Bone marrow aspirate smear
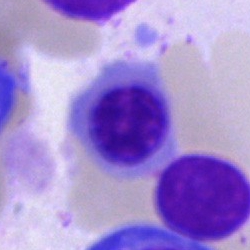

Specimen: bone marrow smear.
Morphological class: erythroblast.